Bone marrow aspirate smear.
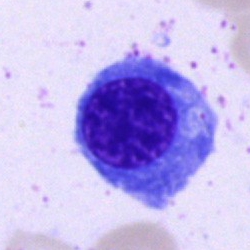
The cell type is normoblast.